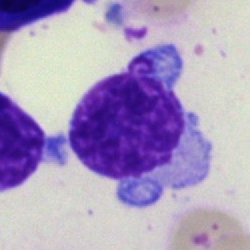

A lymphocyte on a bone marrow smear.